Bone marrow smear.
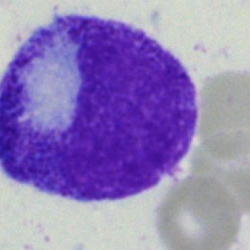

Promyelocyte.